40× objective, oil immersion · Pappenheim-stained · bone marrow aspirate smear
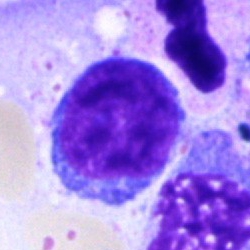

This is a lymphocyte.